Bone marrow smear — 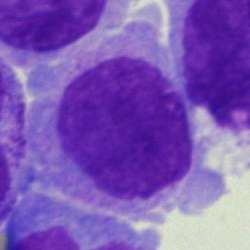

Cell: blast cell.